40× objective, oil immersion; bone marrow smear; cell of interest centered in the field.
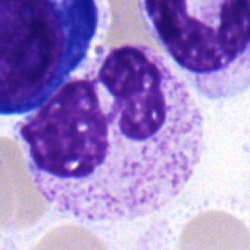 Morphology → neutrophil (segmented).